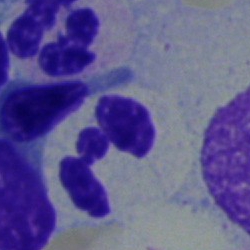

The cell shown is a segmented neutrophil.